Bone marrow smear:
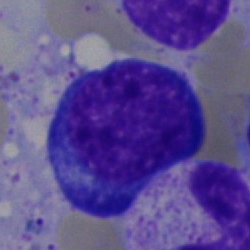
{"cell_type": "normoblast", "lineage": "erythroid"}